May-Grünwald-Giemsa/Pappenheim stain · bone marrow smear.
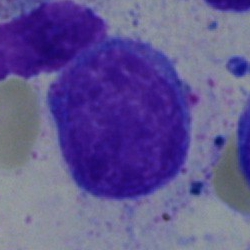
Classification — blast.